Image size 250×250; Pappenheim-stained; bone marrow smear
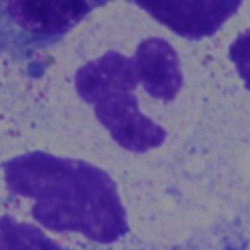Classification: segmented neutrophil.